Bone marrow aspirate smear
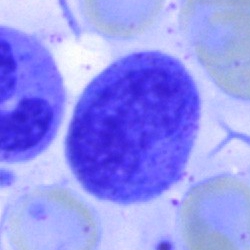Cell type — unidentifiable cell.